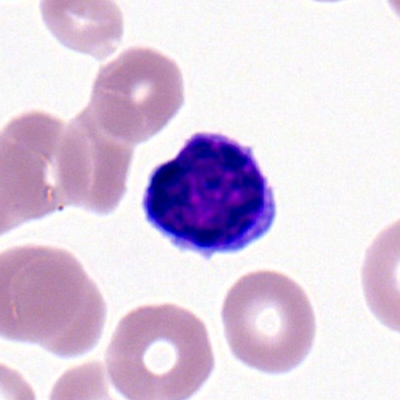

Impression → lymphocyte.